Single-cell crop; bone marrow aspirate smear — 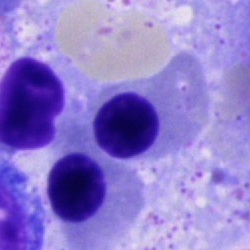 Morphology — normoblast.